Bone marrow aspirate smear:
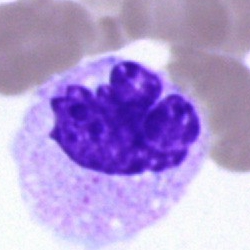The cell type is polymorphonuclear neutrophil.